Bone marrow smear
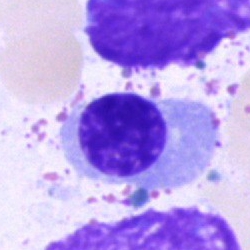 The cell type is nucleated red blood cell.